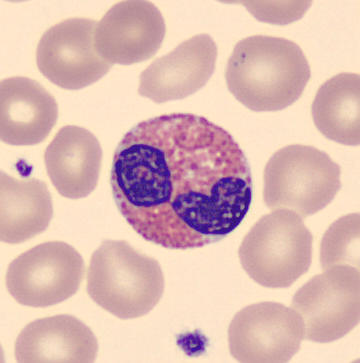 Specimen: peripheral blood film.
Cell: eosinophil.
Lineage: myeloid. Acquisition: Cell of interest centered in the field.